Field centered on one cell; bone marrow smear:
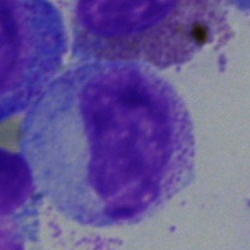Showing a myelocyte.